Peripheral blood film. Romanowsky stain: 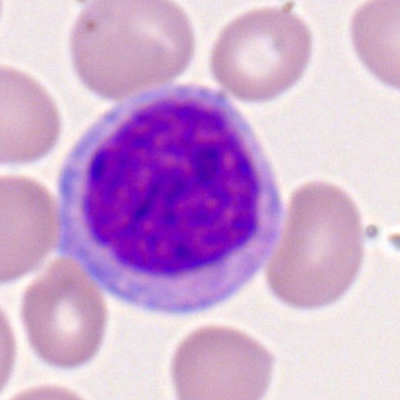Monocyte.